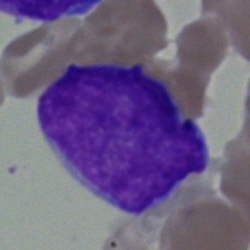 Q: What is the morphological classification of this cell?
A: Blast.